Bone marrow aspirate smear
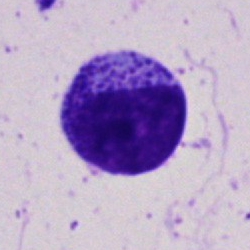

The cell shown is a metamyelocyte.